Bone marrow aspirate smear.
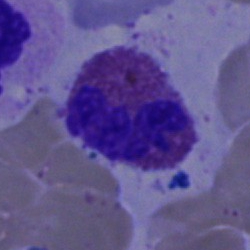{"cell_type": "eosinophilic granulocyte"}